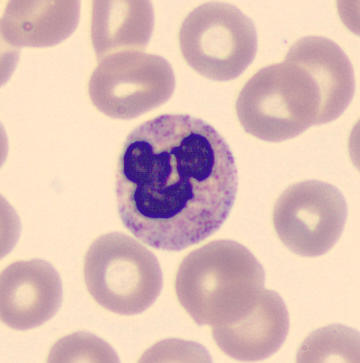

Cell type — neutrophil (segmented).